Bone marrow aspirate smear. Pappenheim-stained:
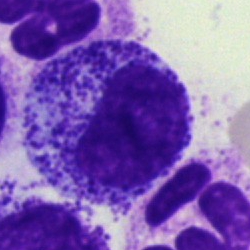Q: What type of cell is this?
A: A promyelocyte.